Bone marrow smear. 40× oil immersion — 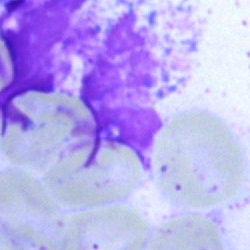Specimen: bone marrow aspirate smear.
Classification: artefact.